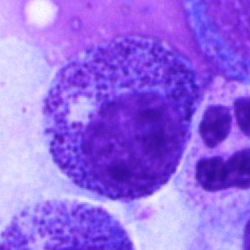 Bone marrow aspirate smear, cell at the center — myelocyte.